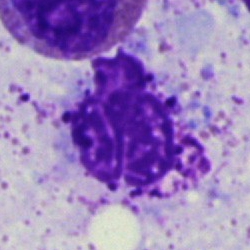
Specimen: bone marrow smear.
Cell: artefact.